Bone marrow smear · May-Grünwald-Giemsa/Pappenheim stain · 40× objective, oil immersion — 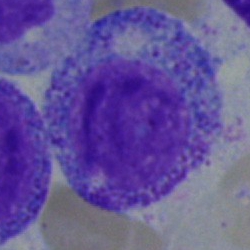Showing a myelocyte.